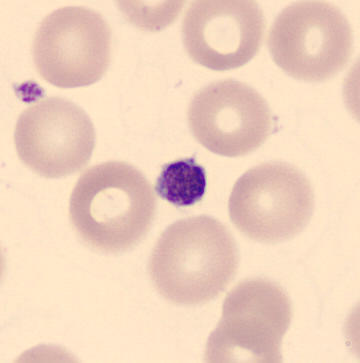
Classification: platelet (thrombocyte).
Image: Peripheral blood smear.